Brightfield, 40× oil-immersion objective. Field centered on one cell. Bone marrow smear
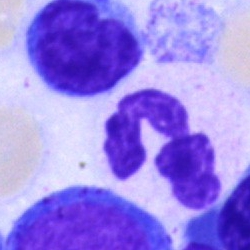

Morphology consistent with a neutrophil (segmented).